Bone marrow smear.
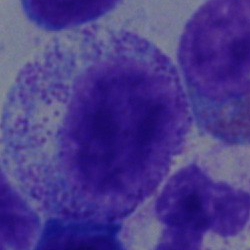{"cell_type": "myelocyte", "lineage": "myeloid"}